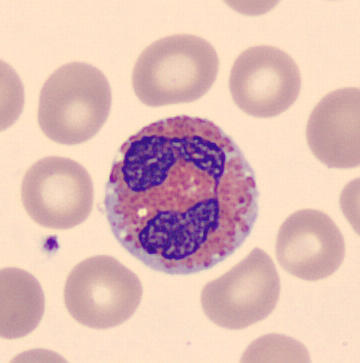Q: Identify the cell.
A: This is an eosinophilic granulocyte.